Bone marrow smear
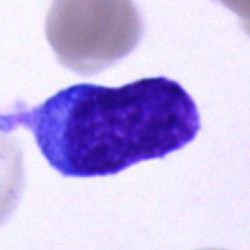 Q: What is shown here?
A: It is a blast.